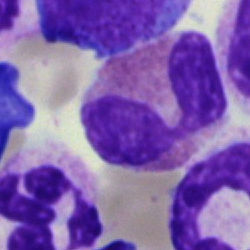

The cell type is eosinophil.